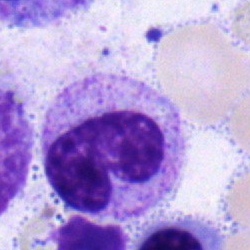The morphological class is band-form neutrophil.